Bone marrow smear. Cell of interest centered in the field. Brightfield microscopy, 40× oil immersion
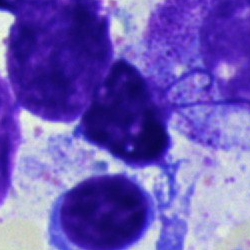
Q: What is shown here?
A: This is an artifact.